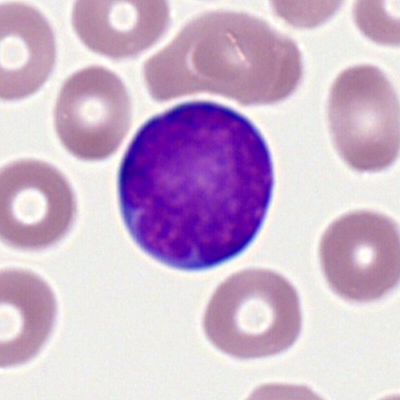
{"cell_type": "myeloid blast"}